MGG-stained · bone marrow aspirate smear.
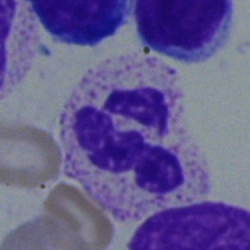The cell type is polymorphonuclear neutrophil.